Brightfield microscopy, 40× oil immersion; bone marrow smear.
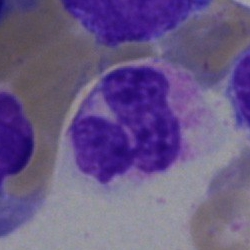

Q: What cell is this?
A: This is a polymorphonuclear neutrophil.